Bone marrow aspirate smear.
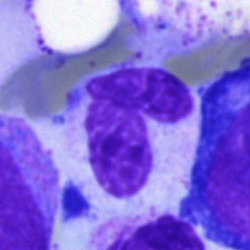Cell: band-form neutrophil.